Bone marrow smear · 250 by 250 pixels
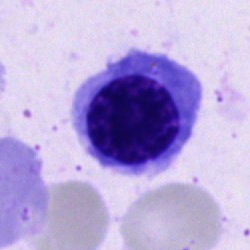A nucleated red blood cell.